Peripheral blood smear — 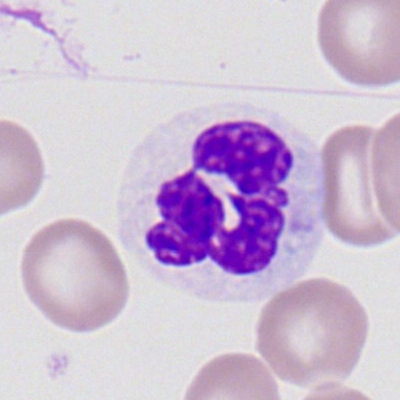Showing a neutrophil (segmented).